Bone marrow aspirate smear
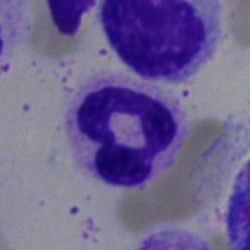

Impression → polymorphonuclear neutrophil.